May-Grünwald-Giemsa stain; 250×250 px; bone marrow aspirate smear — 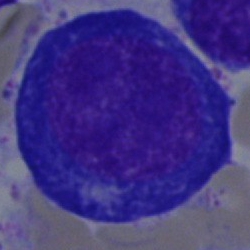
Specimen: bone marrow aspirate smear.
Cell: nucleated red blood cell.